Bone marrow aspirate smear · brightfield, 40× oil-immersion objective: 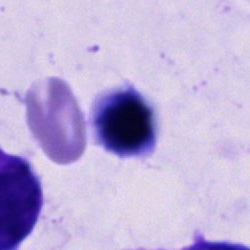{"cell_type": "unidentifiable cell"}